Cropped around one cell; 40× oil immersion; bone marrow aspirate smear
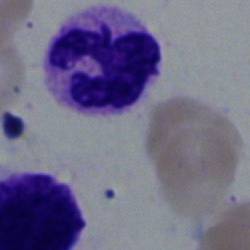
The cell shown is a polymorphonuclear neutrophil.